Brightfield microscopy, 40× oil immersion. Bone marrow aspirate smear — 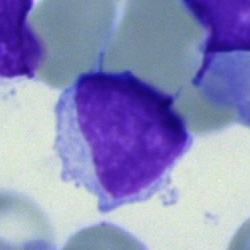Morphological class: lymphocyte.